Bone marrow aspirate smear
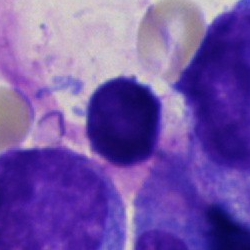{"cell_type": "lymphocyte"}